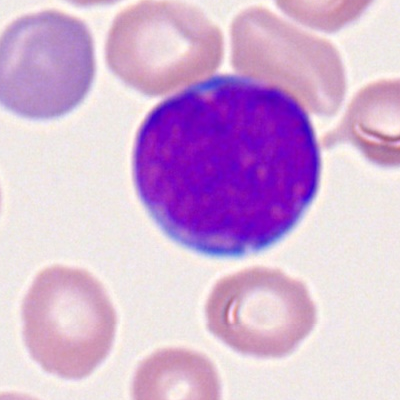
Specimen: peripheral blood smear.
Classification: myeloid blast.
Lineage: myeloid.